40× oil immersion. Bone marrow smear: 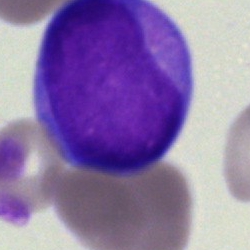The morphological class is blast cell.